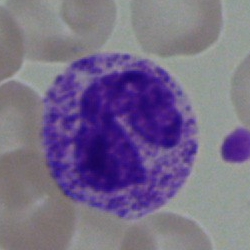

Q: What cell is this?
A: A band neutrophil.